Bone marrow aspirate smear: 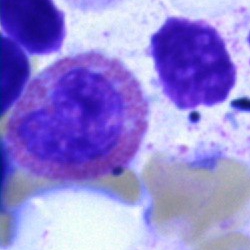

Q: What is shown here?
A: It is an eosinophilic granulocyte.